Bone marrow aspirate smear.
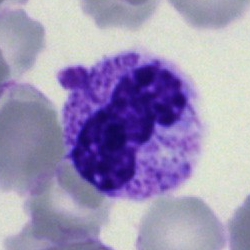
Specimen: bone marrow aspirate smear.
Morphological class: polymorphonuclear neutrophil.
Lineage: myeloid.